250×250 px; 40× objective, oil immersion; bone marrow aspirate smear.
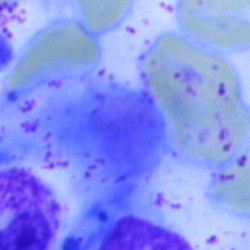
An artifact.